Pappenheim-stained · bone marrow smear: 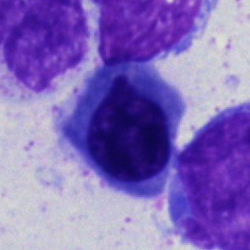
Q: Identify the cell.
A: This is a nucleated red blood cell.